Bone marrow aspirate smear.
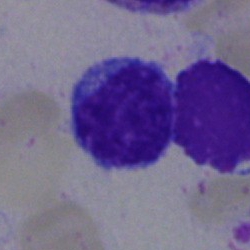 Q: Identify the cell.
A: Lymphocyte.